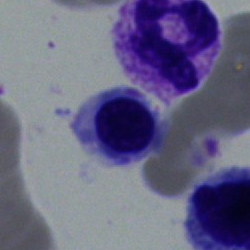 Showing a normoblast.